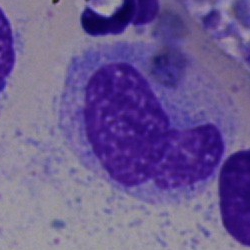 Q: Identify the cell.
A: Monocyte.